Bone marrow aspirate smear. Brightfield microscopy, 40× oil immersion: 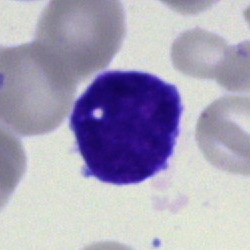Cell at the center identified as a blast.